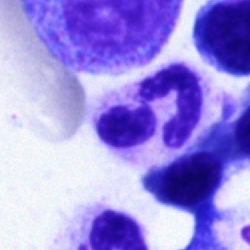 The cell shown is a neutrophil (segmented).